Bone marrow smear; 250 by 250 pixels; brightfield microscopy, 40× oil immersion: 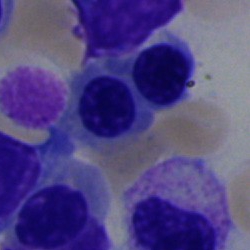

Morphology consistent with a nucleated red blood cell.